Peripheral blood film · 100× oil immersion.
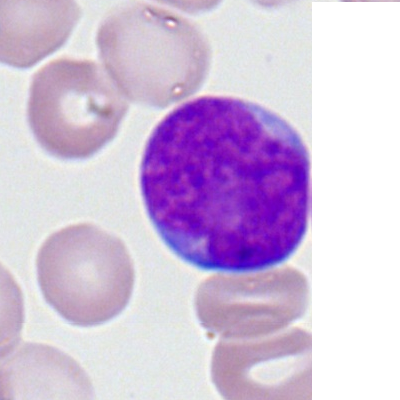
Q: What cell is this?
A: A myeloblast.